Bone marrow smear.
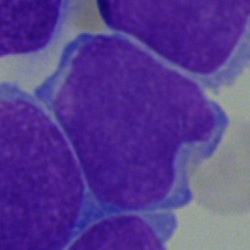
The cell type is blast cell.